Pappenheim-stained; bone marrow aspirate smear
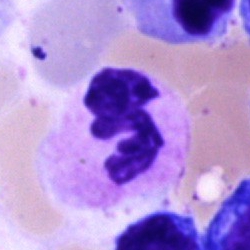 {"cell_type": "neutrophil (segmented)"}